Bone marrow smear.
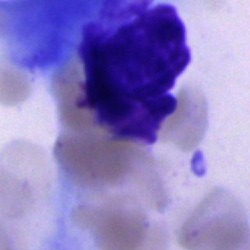This is an artefact.